Bone marrow aspirate smear · brightfield, 40× oil-immersion objective · 250×250.
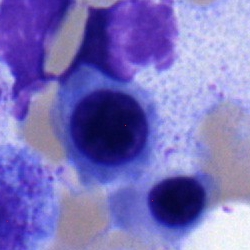

The cell type is nucleated red cell.